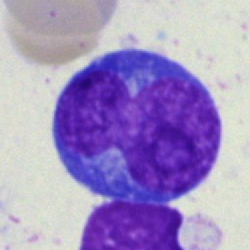The cell shown is a monocyte.